Bone marrow aspirate smear: 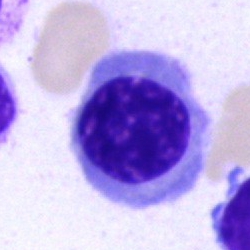

This is a nucleated red blood cell.